Bone marrow smear
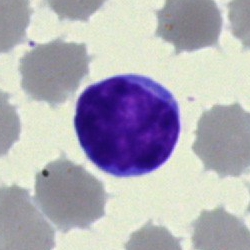 Specimen: bone marrow smear.
Morphological class: lymphocyte.